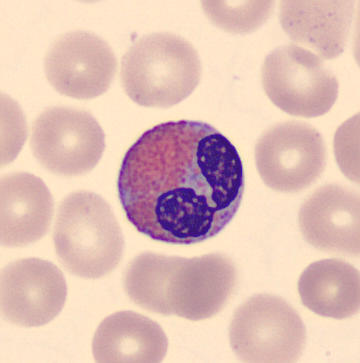Morphology — eosinophil.